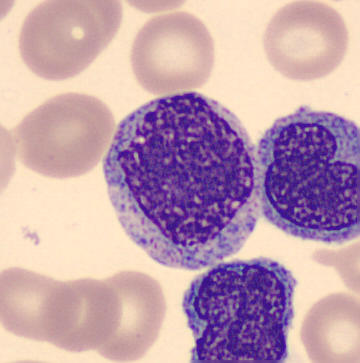

Cell = progranulocyte. Image: Peripheral blood film; 360 by 363 pixels.